Bone marrow aspirate smear.
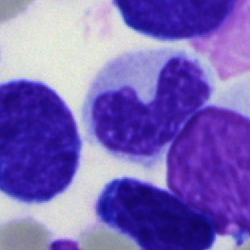 Cell type: neutrophil (band).